Bone marrow aspirate smear. 250×250 px.
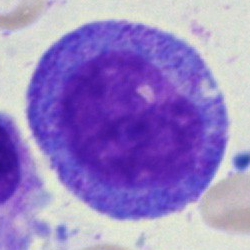 Cell at the center identified as a promyelocyte.